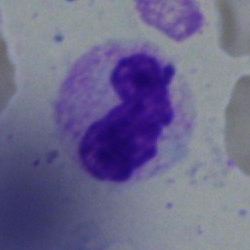Morphology — band neutrophil.